Bone marrow aspirate smear: 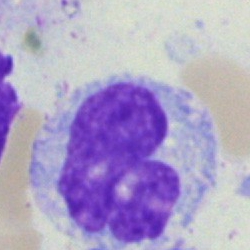
Cell = monocyte.